Bone marrow smear
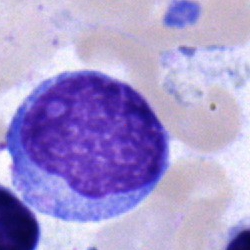

Blast.